Bone marrow smear — 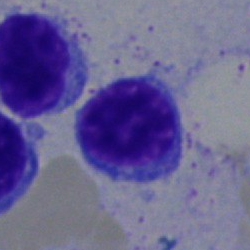
Specimen: bone marrow smear.
Classification: lymphocyte.